Bone marrow smear · 250×250 px · brightfield, 40× oil-immersion objective.
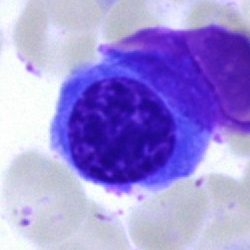
Impression → erythroblast.